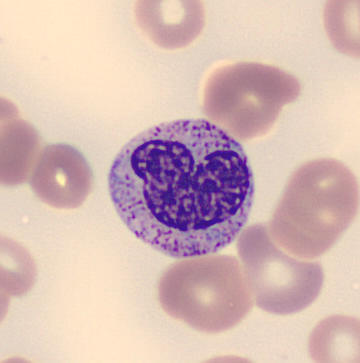

Single-cell crop from a peripheral blood smear: metamyelocyte.